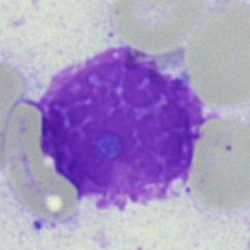 An artifact on a bone marrow smear.